Bone marrow aspirate smear; 250×250:
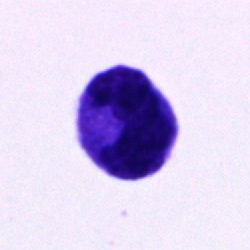This is an unidentifiable cell.